Bone marrow smear:
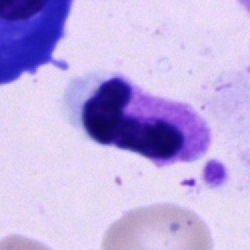

The cell type is polymorphonuclear neutrophil.